Field centered on one cell · bone marrow aspirate smear · Pappenheim-stained:
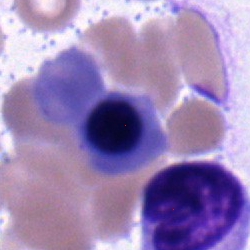The cell is nucleated red cell.